250×250 px · bone marrow aspirate smear:
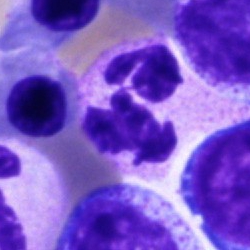

Q: What cell is this?
A: A polymorphonuclear neutrophil.